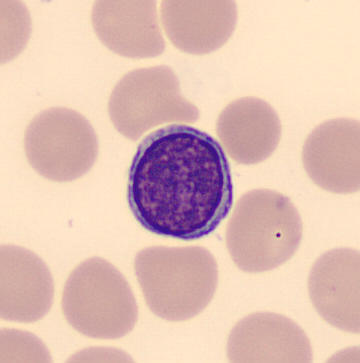
Q: What type of cell is this?
A: This is a lymphocyte.